Bone marrow smear; 250×250 — 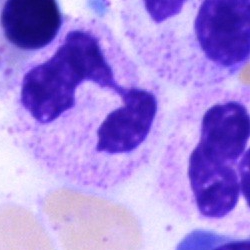

Q: Which cell type is shown here?
A: It is a segmented neutrophil.